Bone marrow smear — 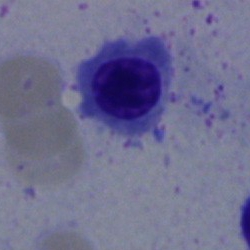

This is an erythroblast.